Bone marrow aspirate smear — 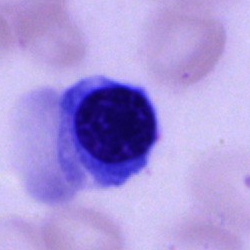
Morphological class — nucleated red cell.